Bone marrow aspirate smear. 40× oil immersion — 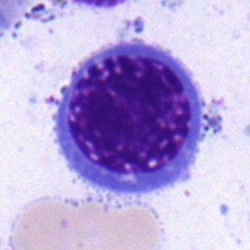

Q: Which cell type is shown here?
A: Nucleated red blood cell.